Bone marrow smear.
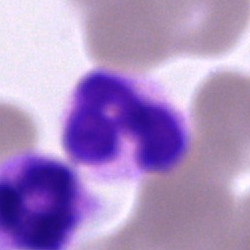

Q: Which cell type is shown here?
A: Segmented neutrophil.